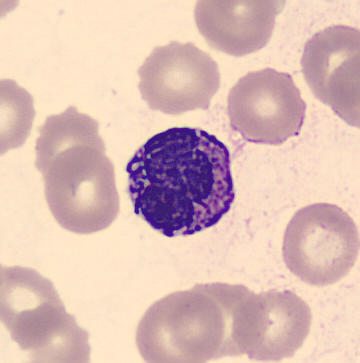
Q: What cell is this?
A: A basophilic granulocyte.